Peripheral blood smear; image size 400×400: 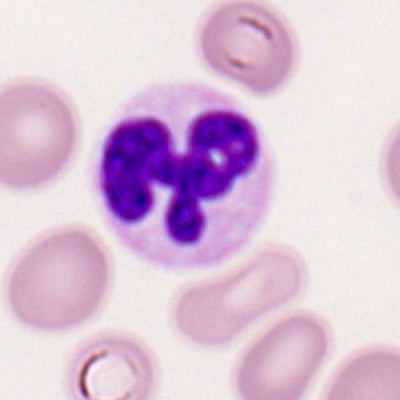Showing a polymorphonuclear neutrophil.